Bone marrow aspirate smear · 40× objective, oil immersion: 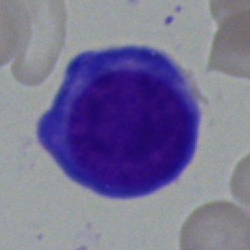 Q: What is shown here?
A: A normoblast.